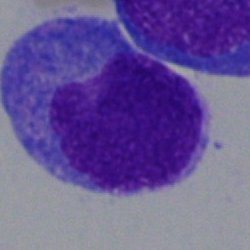Single-cell crop from a bone marrow smear: blast cell.